Bone marrow smear
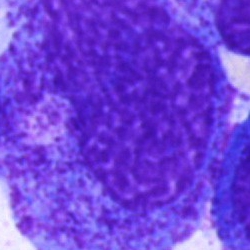

Morphological class — promyelocyte.